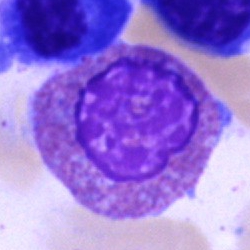

Bone marrow smear showing an eosinophil.